Bone marrow smear
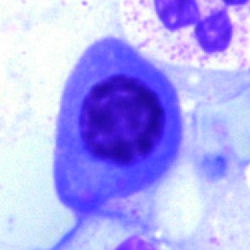A normoblast.